250 by 250 pixels; bone marrow smear; May-Grünwald-Giemsa stain: 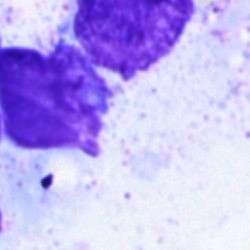
Q: What is shown here?
A: Artefact.